Automated cell imaging (CellaVision DM96) · single-cell crop · peripheral blood film.
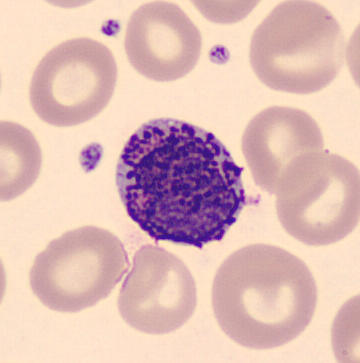Morphology — basophilic granulocyte.